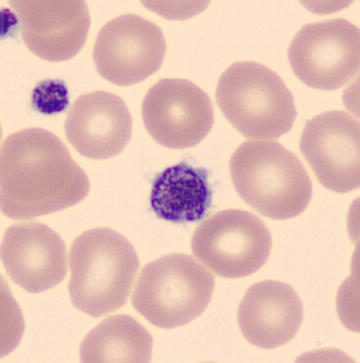 Q: What is shown here?
A: Thrombocyte.
Acquisition: Peripheral blood film. Automated cell imaging (CellaVision DM96). 360×363 px.